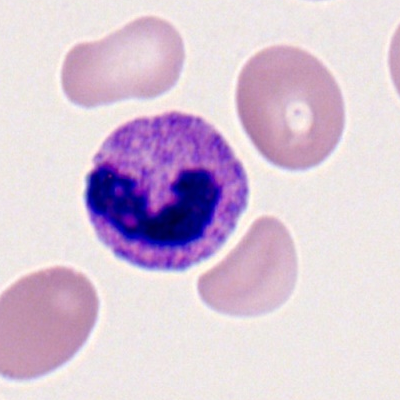
Showing a neutrophil (segmented).